Bone marrow aspirate smear:
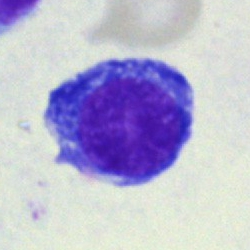

Cell at the center identified as a normoblast.